Bone marrow aspirate smear
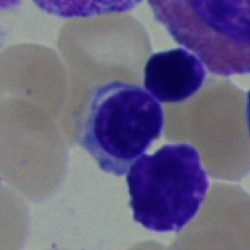
Cell: nucleated red blood cell.